Peripheral blood film · Romanowsky-type stain · field centered on one cell.
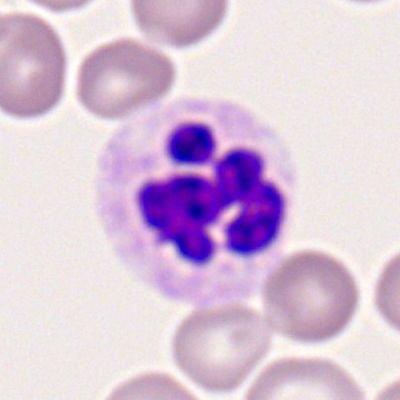

Q: What type of cell is this?
A: This is a segmented neutrophil.